Bone marrow smear; 40× objective, oil immersion
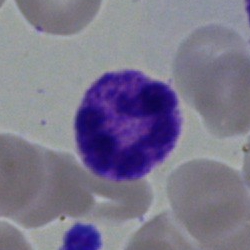
Morphology → polymorphonuclear neutrophil.